Bone marrow aspirate smear
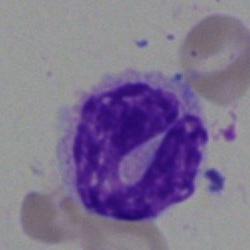
{"cell_type": "polymorphonuclear neutrophil"}